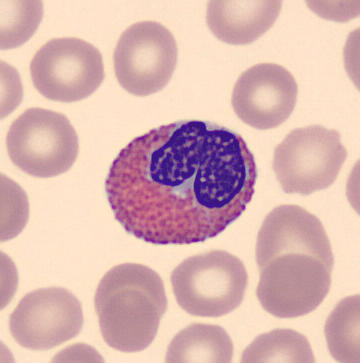Image: Peripheral blood smear; May Grünwald-Giemsa stain. Cell: eosinophil.